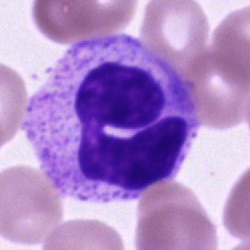Morphology → segmented neutrophil.